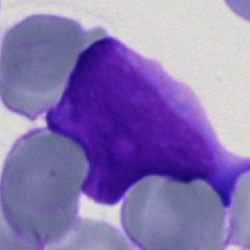
Impression — blast.